Bone marrow smear. 250×250 px
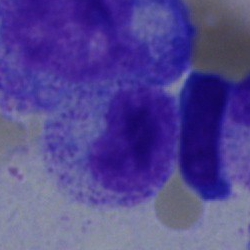Q: Which cell type is shown here?
A: It is a stab cell.